Bone marrow aspirate smear; 250×250 px; May-Grünwald-Giemsa/Pappenheim stain
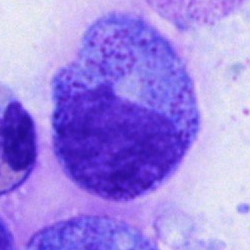

Morphology — progranulocyte.